Bone marrow aspirate smear
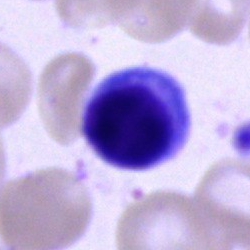
Lymphocyte.